Brightfield, 40× oil-immersion objective; bone marrow smear; 250×250
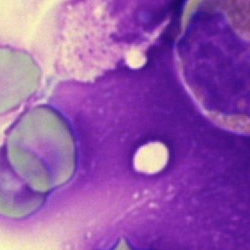

The cell shown is an artifact.